May-Grünwald-Giemsa/Pappenheim stain · bone marrow smear: 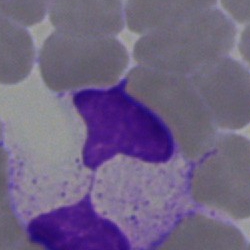 This is an artefact.